Peripheral blood film:
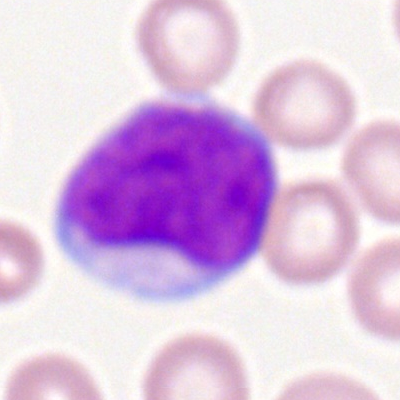 This is a myeloid blast.